Bone marrow aspirate smear. MGG-stained
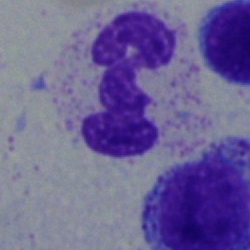
A polymorphonuclear neutrophil.